Bone marrow smear: 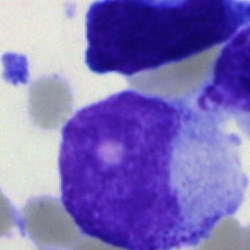

A blast.